Bone marrow aspirate smear
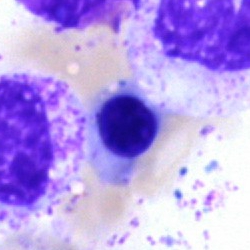

Cell: erythroblast.